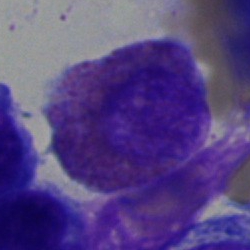
Cell type = eosinophil.